Single-cell crop; bone marrow aspirate smear; 40× oil immersion — 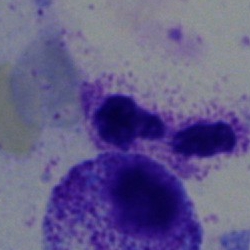 Q: What is the morphological classification of this cell?
A: This is a neutrophil (segmented).